Bone marrow smear.
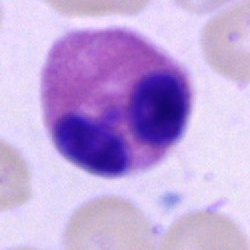

{"cell_type": "eosinophil"}